Peripheral blood film: 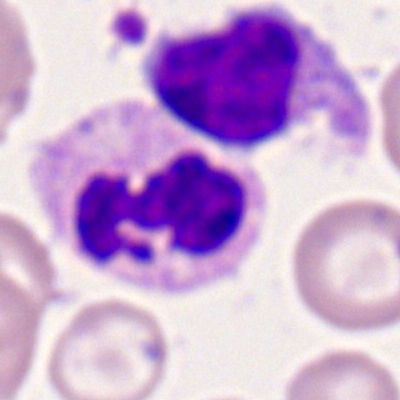 Cell = polymorphonuclear neutrophil.